MGG-stained · bone marrow aspirate smear.
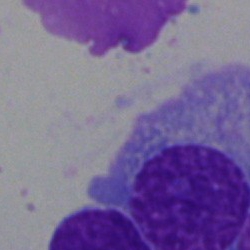Specimen: bone marrow smear.
Cell: artifact.